250×250. Bone marrow smear: 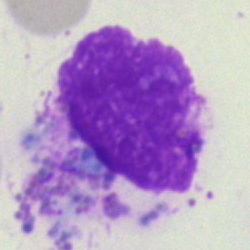Artefact.